Peripheral blood smear:
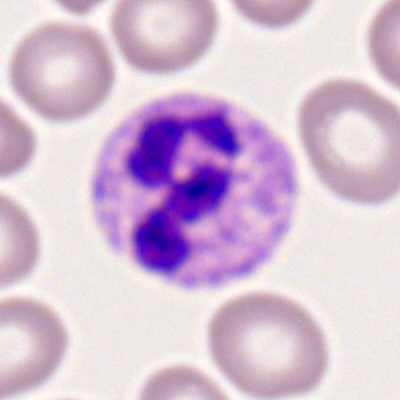

The cell is segmented neutrophil.